Bone marrow smear · field centered on one cell
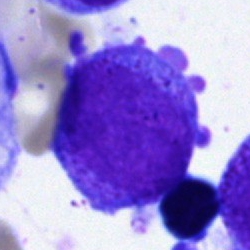A blast cell.